Bone marrow smear:
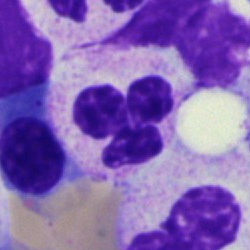Specimen: bone marrow smear.
Cell: segmented neutrophil.
Lineage: myeloid.